Brightfield, 40× oil-immersion objective; bone marrow smear; 250×250 px
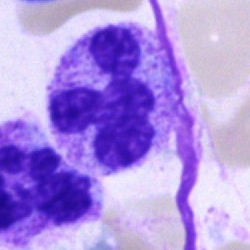

Cell at the center identified as a polymorphonuclear neutrophil.